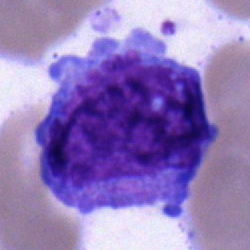Morphology → blast cell.